Peripheral blood film: 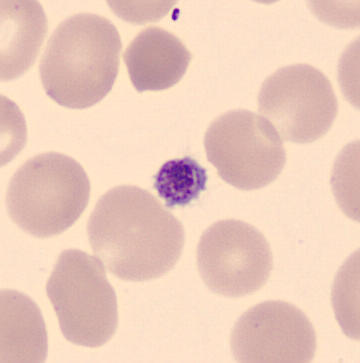 Morphology → thrombocyte.